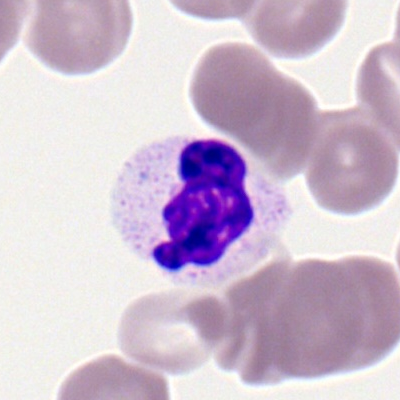
Segmented neutrophil.